Bone marrow aspirate smear
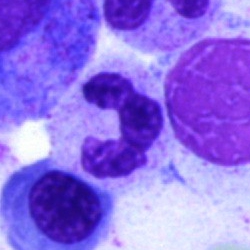The cell shown is a neutrophil (segmented).